250×250 · bone marrow aspirate smear.
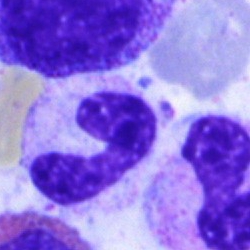Showing a stab cell.